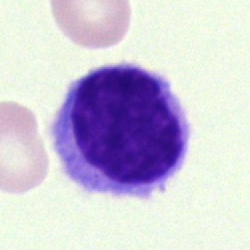

Specimen: bone marrow aspirate smear.
Cell: hairy cell.
Lineage: lymphoid.